Bone marrow aspirate smear — 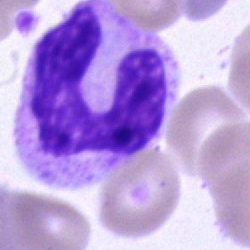 Specimen: bone marrow smear.
Cell: band-form neutrophil.
Lineage: myeloid.